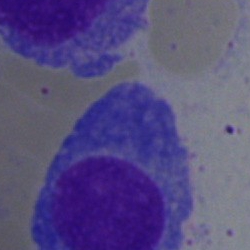
Single-cell crop from a bone marrow smear: plasmacyte.